Bone marrow aspirate smear · 40× objective, oil immersion · field centered on one cell
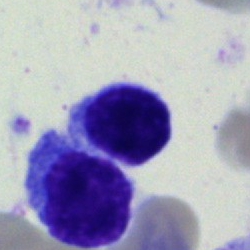 A lymphocyte.